Bone marrow smear.
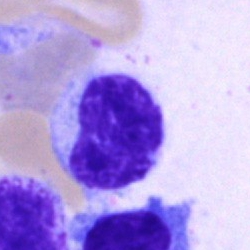Morphology — lymphocyte.